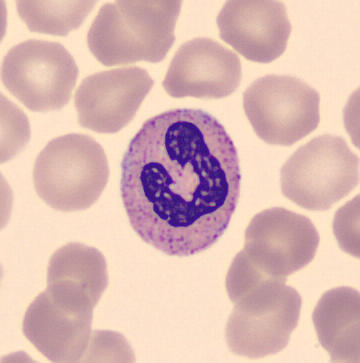The cell shown is a neutrophil (band).